250×250; bone marrow smear; single-cell crop:
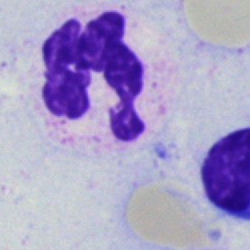
Q: What cell is this?
A: A segmented neutrophil.